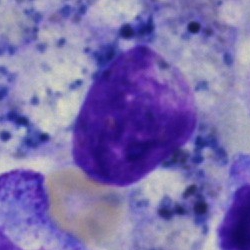
{"cell_type": "artefact"}